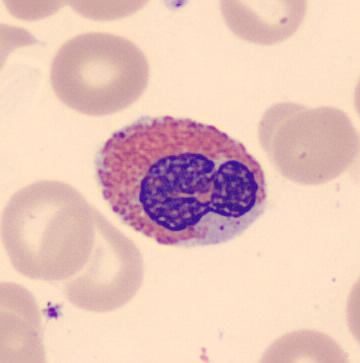

Image: 360×363 px. May Grünwald-Giemsa stain. Peripheral blood smear. An eosinophil.